Bone marrow smear. May-Grünwald-Giemsa/Pappenheim stain — 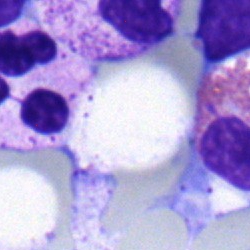
Specimen: bone marrow smear.
Morphological class: neutrophil (segmented).